Bone marrow smear.
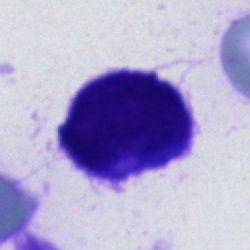Showing an unidentifiable cell.